Peripheral blood smear.
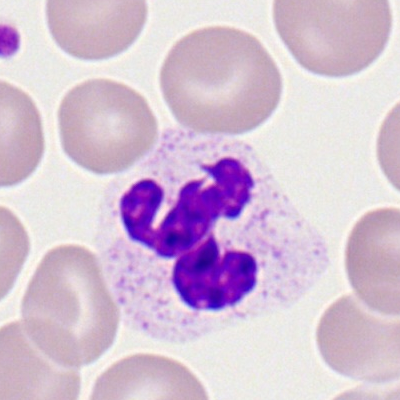

Q: What type of cell is this?
A: A segmented neutrophil.